Pappenheim-stained · bone marrow aspirate smear.
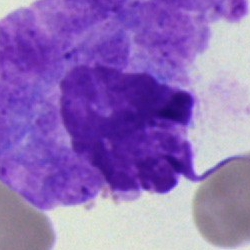

Morphology — artefact.